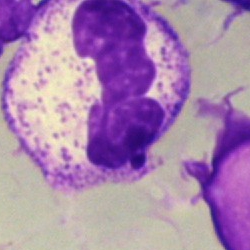
Morphological class: polymorphonuclear neutrophil.